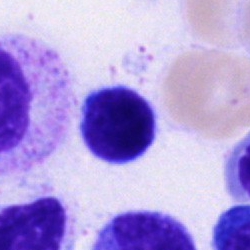

Classification = lymphocyte.